Bone marrow aspirate smear
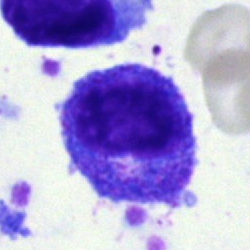
Morphology consistent with a progranulocyte.